Bone marrow aspirate smear.
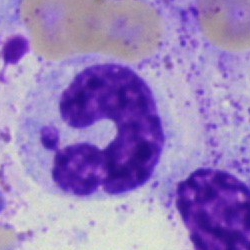
Stab cell.